250×250 px; single-cell crop; bone marrow aspirate smear — 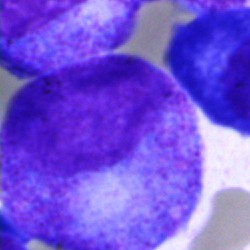
Cell at the center identified as a promyelocyte.